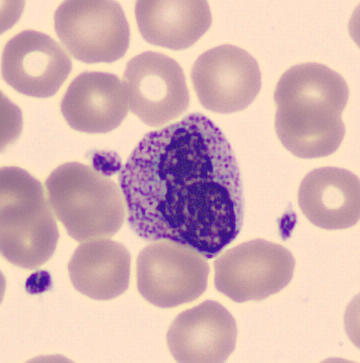Cell: metamyelocyte.

Acquisition: Peripheral blood smear · cropped around one cell.